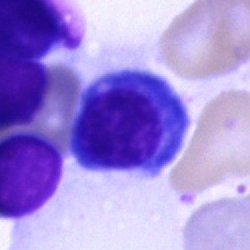

Showing an erythroblast.